MGG-stained · bone marrow smear.
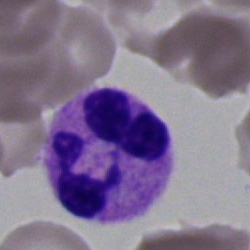 Specimen: bone marrow aspirate smear.
Cell: polymorphonuclear neutrophil.
Lineage: myeloid.